Bone marrow aspirate smear
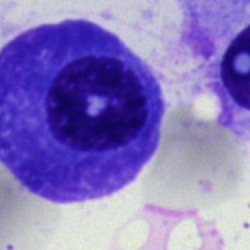
Q: What cell is this?
A: A plasmacyte.